Cropped around one cell. Brightfield, 40× oil-immersion objective. Bone marrow aspirate smear — 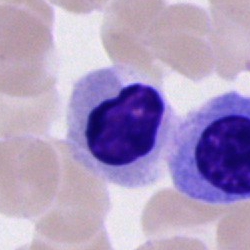

Specimen: bone marrow smear.
Cell: nucleated red blood cell.
Lineage: erythroid.